Bone marrow smear · 40× objective, oil immersion · image size 250×250 — 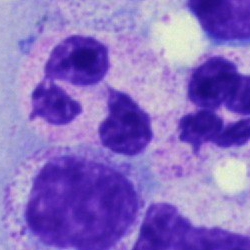

Q: What is shown here?
A: This is a neutrophil (segmented).